Brightfield, 40× oil-immersion objective; image size 250×250; bone marrow aspirate smear.
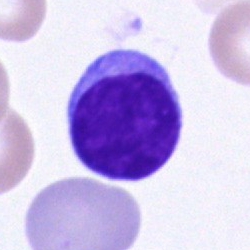 Specimen: bone marrow aspirate smear.
Cell: lymphocyte.
Lineage: lymphoid.